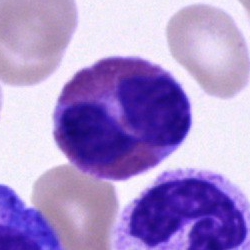

Q: What type of cell is this?
A: This is an eosinophil.